Bone marrow aspirate smear. May-Grünwald-Giemsa stain: 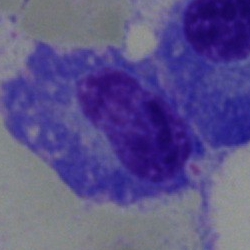Morphology — plasma cell.